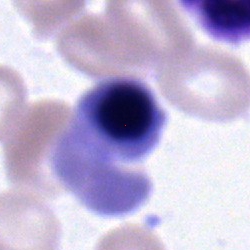 Q: What type of cell is this?
A: This is a normoblast.